Bone marrow aspirate smear: 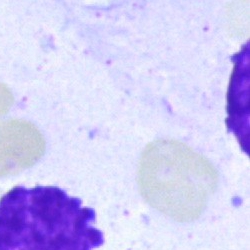 This is an artefact.